Bone marrow aspirate smear: 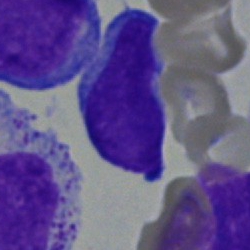Morphology consistent with a blast cell.